Bone marrow aspirate smear: 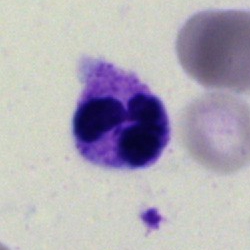This is a segmented neutrophil.